Bone marrow smear:
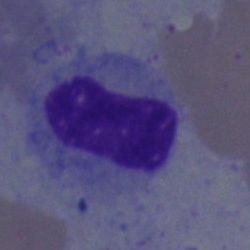
Specimen: bone marrow smear.
Cell: band-form neutrophil.